Bone marrow smear · 250×250 — 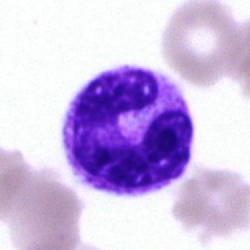

Band neutrophil.